Image size 250×250; brightfield microscopy, 40× oil immersion; bone marrow aspirate smear:
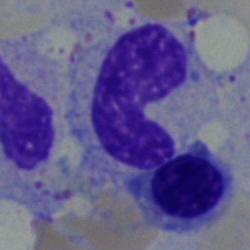
Cell at the center identified as a neutrophil (band).